Bone marrow aspirate smear:
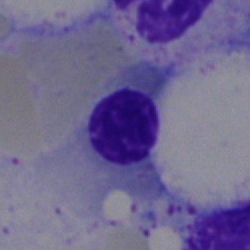
The classification is erythroblast.